100× oil immersion, 14.14 px/µm. Peripheral blood film: 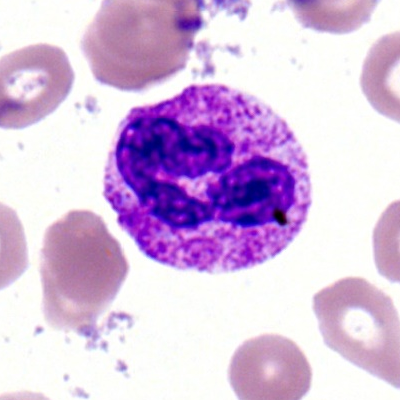
Morphological class — polymorphonuclear neutrophil.